Bone marrow aspirate smear: 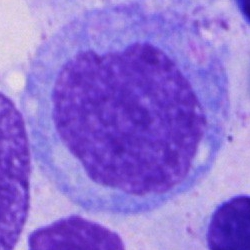
Q: What is the morphological classification of this cell?
A: It is a monocyte.